Bone marrow aspirate smear: 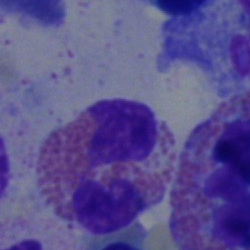 Cell = eosinophilic granulocyte.